Bone marrow aspirate smear
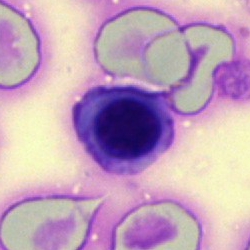
Classification: nucleated red blood cell.